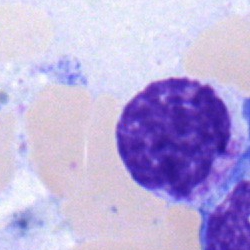Morphological class: lymphocyte.